Bone marrow aspirate smear · brightfield, 40× oil-immersion objective — 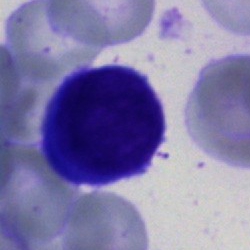

The morphological class is lymphocyte.